Bone marrow aspirate smear; cell of interest centered in the field
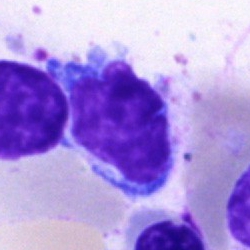

This is a lymphocyte.